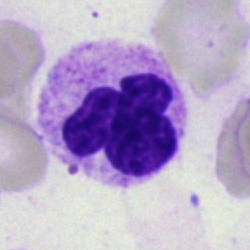 Cell at the center identified as a polymorphonuclear neutrophil.